Peripheral blood smear · 400 by 400 pixels:
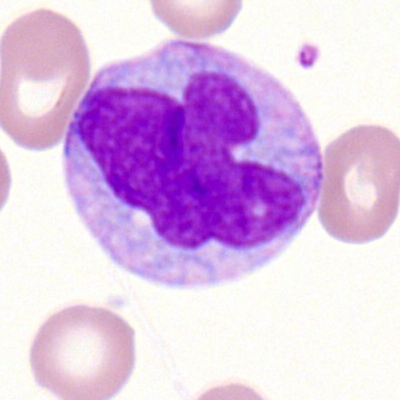The morphological class is monocyte.